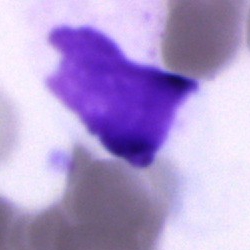Morphological class: artefact.